Bone marrow aspirate smear: 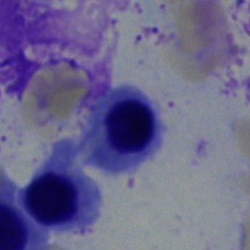 Erythroblast.